Image size 250×250. Bone marrow aspirate smear. Cropped around one cell.
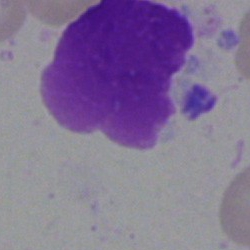This is an artefact.